250 by 250 pixels. Bone marrow smear. Brightfield microscopy, 40× oil immersion:
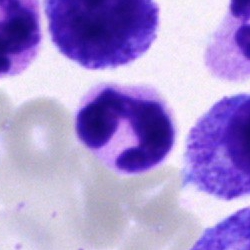

This is a neutrophil (segmented).